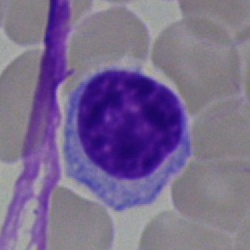Specimen: bone marrow aspirate smear.
Cell type: lymphocyte.
Lineage: lymphoid.